Peripheral blood smear
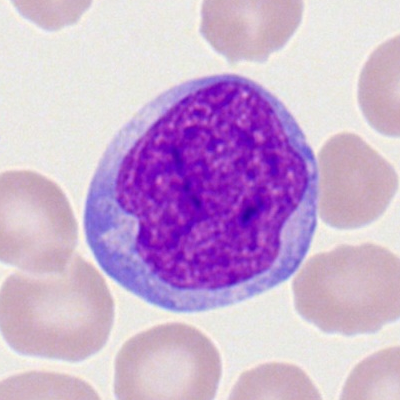
Morphological class = myeloblast.